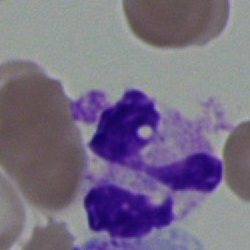
Cell: polymorphonuclear neutrophil.